Bone marrow smear: 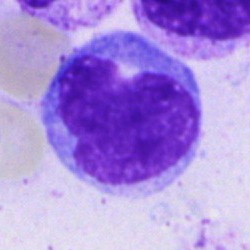 Morphological class = monocyte.